Bone marrow aspirate smear
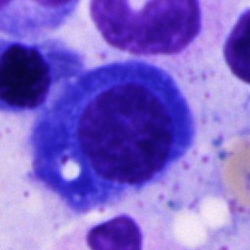
A plasma cell.